Bone marrow aspirate smear:
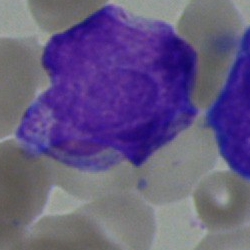

Q: What is the morphological classification of this cell?
A: It is a blast cell.